Bone marrow aspirate smear.
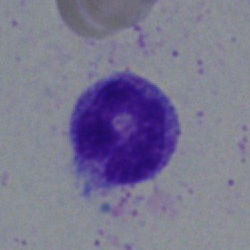 This is a neutrophil (segmented).